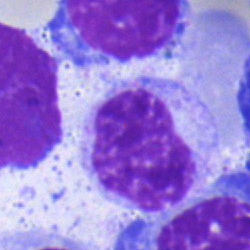
Specimen: bone marrow smear.
Cell: metamyelocyte.